Image size 250×250; 40× objective, oil immersion; bone marrow aspirate smear
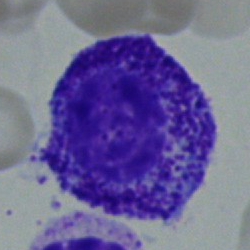 This is a progranulocyte.